Field centered on one cell; bone marrow smear.
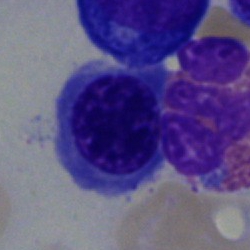 Q: What type of cell is this?
A: This is a nucleated red blood cell.